Bone marrow smear.
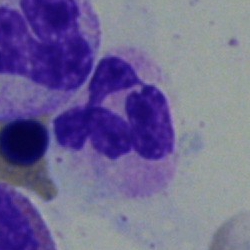
Morphology — polymorphonuclear neutrophil.